Bone marrow aspirate smear:
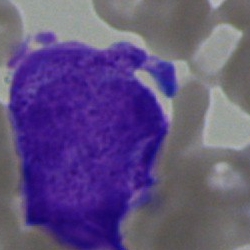 Showing a blast.